Single-cell crop · bone marrow aspirate smear: 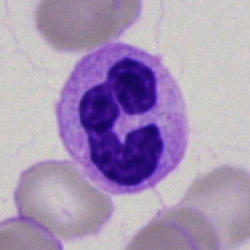
A segmented neutrophil.